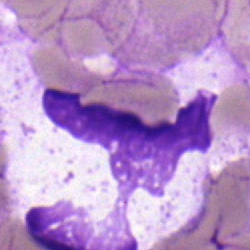

Morphology consistent with a neutrophil (segmented).